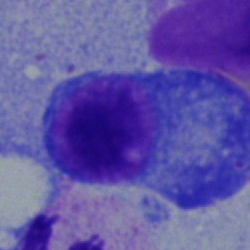

Cell: plasmacyte.